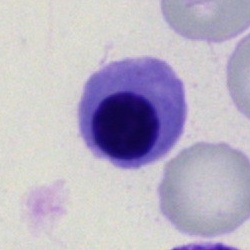Q: What is shown here?
A: A nucleated red blood cell.